250×250 · bone marrow smear:
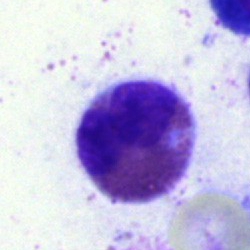The cell shown is an eosinophilic granulocyte.